Bone marrow aspirate smear — 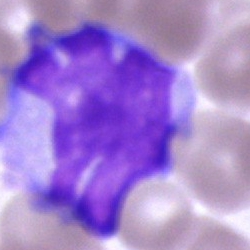 Q: What cell is this?
A: A monocyte.